Single-cell crop. Bone marrow smear: 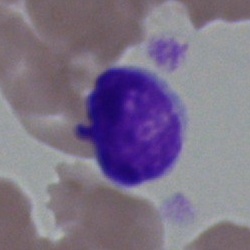

Cell at the center identified as a lymphocyte.